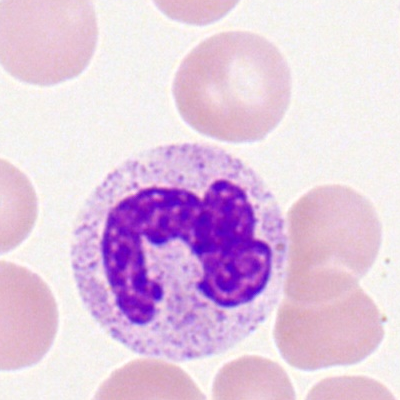

Morphology → neutrophil (segmented).